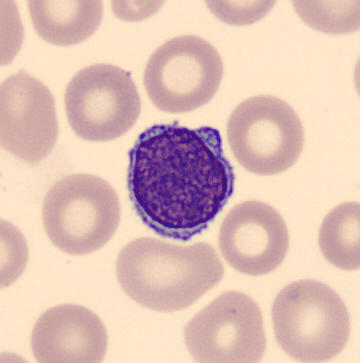

Cell at the center identified as a lymphocyte.